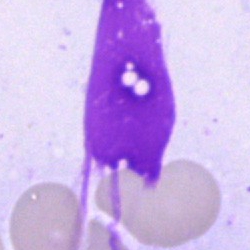Specimen: bone marrow smear.
Morphological class: artefact.